250×250 · bone marrow smear.
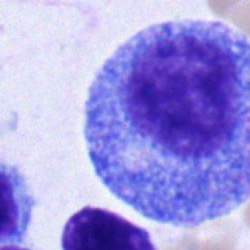 Q: What is the morphological classification of this cell?
A: A promyelocyte.